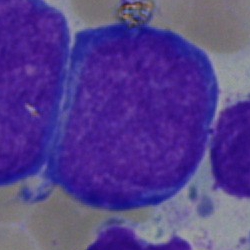
Bone marrow smear showing a blast cell.